Bone marrow smear: 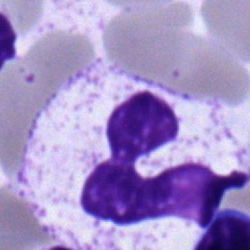 Q: What type of cell is this?
A: It is a polymorphonuclear neutrophil.